Bone marrow smear: 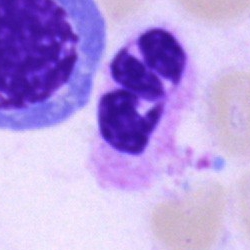 Q: What is the morphological classification of this cell?
A: A segmented neutrophil.